Peripheral blood smear:
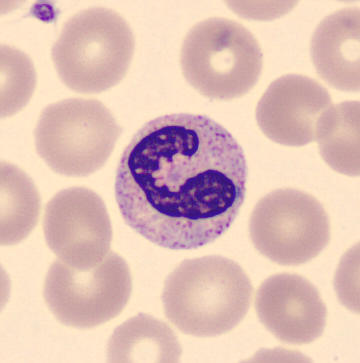
Impression — band-form neutrophil.